250×250 px; bone marrow smear.
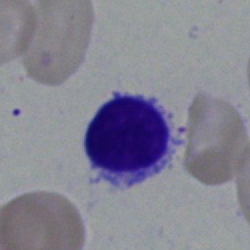

Specimen: bone marrow aspirate smear.
Cell type: lymphocyte.
Lineage: lymphoid.